Bone marrow aspirate smear · brightfield microscopy, 40× oil immersion:
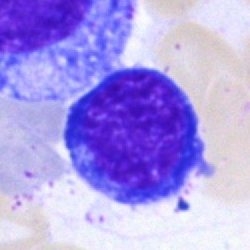 Specimen: bone marrow smear.
Classification: nucleated red cell.